250 by 250 pixels. Brightfield, 40× oil-immersion objective. Bone marrow aspirate smear — 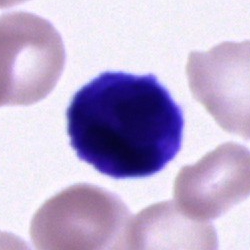

Cell type: unidentifiable cell.